Bone marrow aspirate smear: 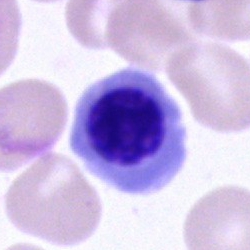

Showing a normoblast.